Bone marrow aspirate smear — 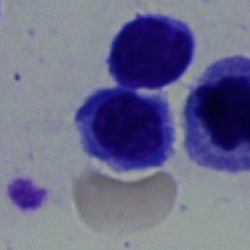
Impression — nucleated red blood cell.